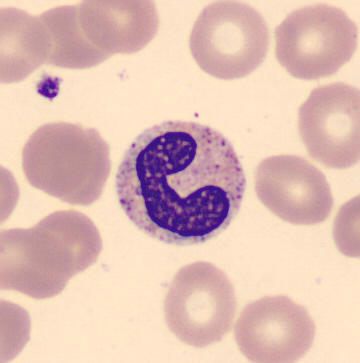

Cell type — stab cell.